Bone marrow aspirate smear — 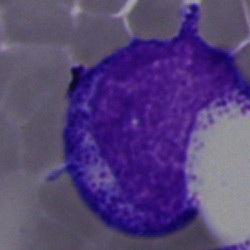

The morphological class is promyelocyte.